250×250 px. Bone marrow aspirate smear: 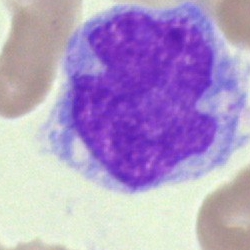The cell type is monocyte.